Bone marrow aspirate smear.
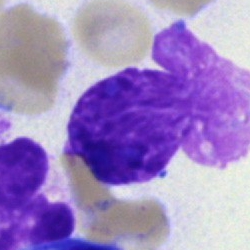 An artifact.